Bone marrow smear: 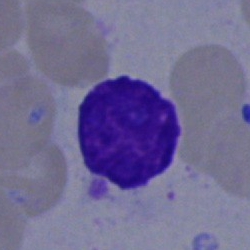

Q: Which cell type is shown here?
A: Lymphocyte.